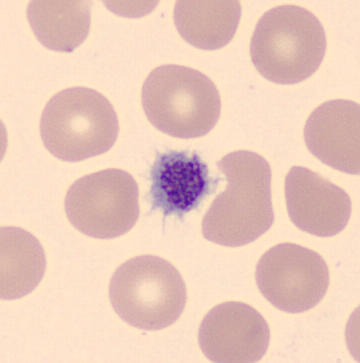

Acquisition: Peripheral blood smear.
A platelet.